Bone marrow smear:
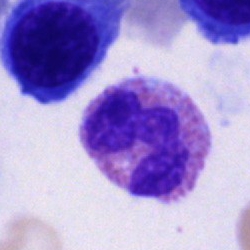 Cell type: eosinophil.